Bone marrow aspirate smear. Field centered on one cell.
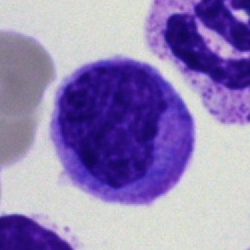Cell: monocyte.